Peripheral blood smear; 400 by 400 pixels; cropped around one cell — 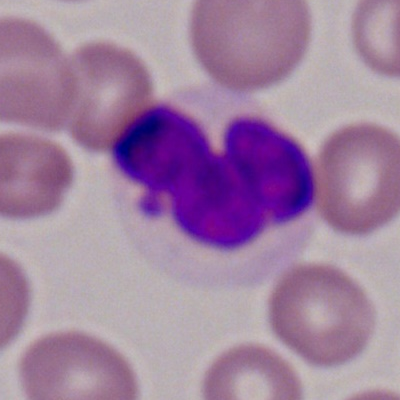
Morphology consistent with a segmented neutrophil.